Bone marrow smear
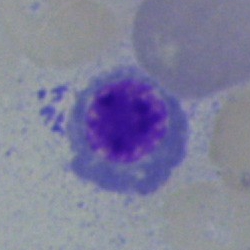 A nucleated red blood cell.